Bone marrow aspirate smear:
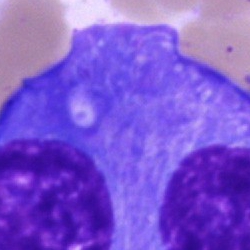

The morphological class is plasmacyte.